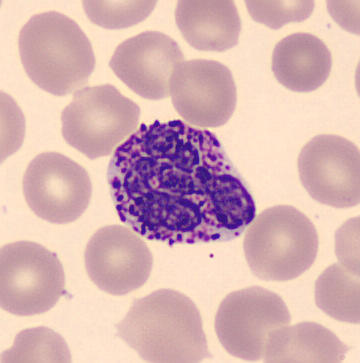Morphology → basophilic granulocyte.